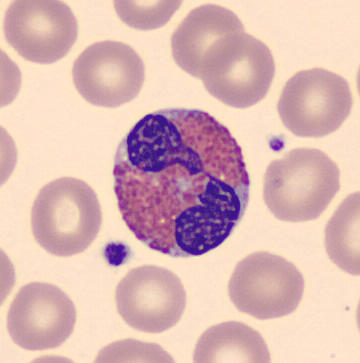
Morphological class: eosinophil.